Bone marrow aspirate smear. Brightfield, 40× oil-immersion objective — 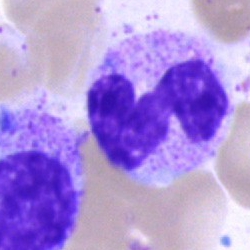
Morphological class = stab cell.